Bone marrow aspirate smear:
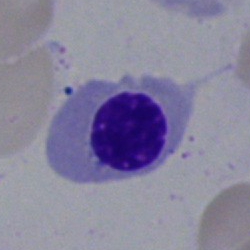This is a nucleated red cell.